Bone marrow smear — 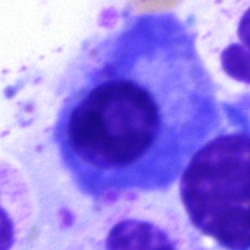

Morphology consistent with a plasma cell.